Bone marrow smear — 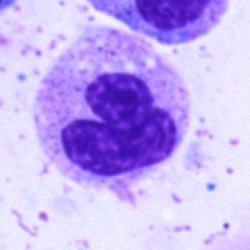

The cell is neutrophil (segmented).